Bone marrow aspirate smear.
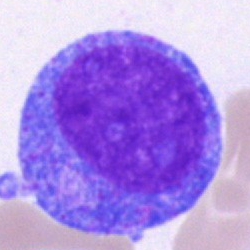 Morphological class: promyelocyte.